250×250 px. Bone marrow smear: 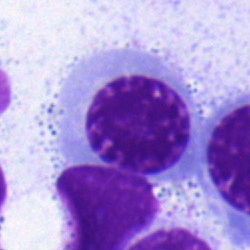 Q: What cell is this?
A: Nucleated red cell.